Bone marrow smear.
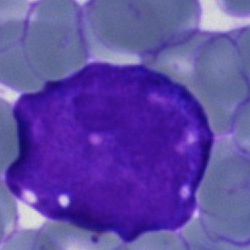

This is a blast.